Bone marrow aspirate smear: 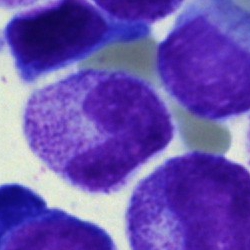

Q: Which cell type is shown here?
A: Band-form neutrophil.